Bone marrow smear.
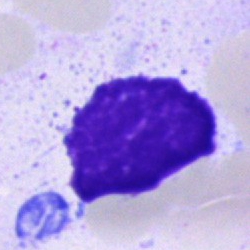 Q: What is shown here?
A: Artefact.